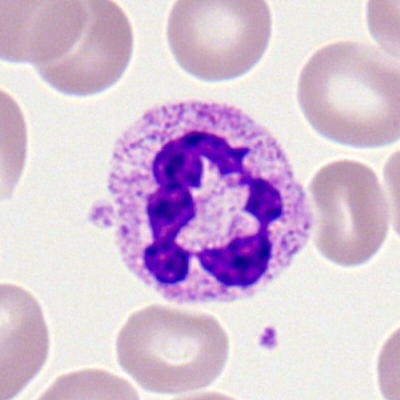Morphological class = segmented neutrophil.